Bone marrow smear — 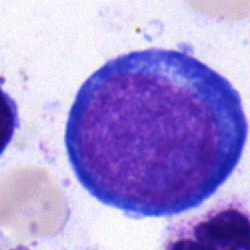
Classification = proerythroblast.